Single-cell crop · bone marrow smear · 250×250.
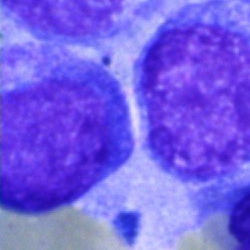Impression → blast.